Bone marrow aspirate smear; 250 by 250 pixels.
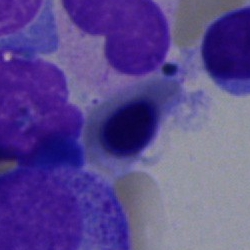
Morphology consistent with a nucleated red blood cell.